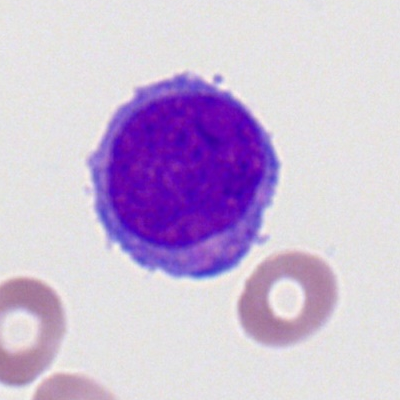 Q: What is the morphological classification of this cell?
A: A myeloid blast.